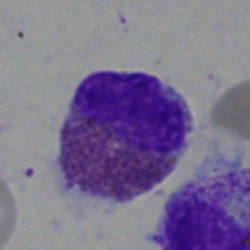Morphology — eosinophilic granulocyte.